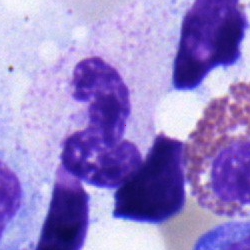

The cell is polymorphonuclear neutrophil.